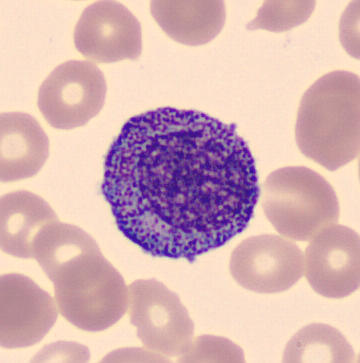 Identified as a progranulocyte.

Preparation: Peripheral blood film.